Bone marrow smear · brightfield, 40× oil-immersion objective: 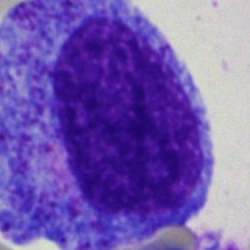

Cell type — promyelocyte.